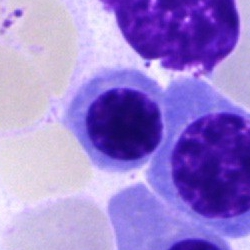 Q: What type of cell is this?
A: This is a normoblast.